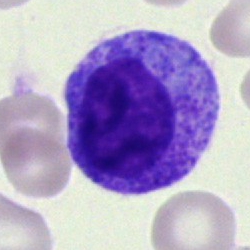
Q: What is the morphological classification of this cell?
A: A myelocyte.